Bone marrow aspirate smear. Field centered on one cell — 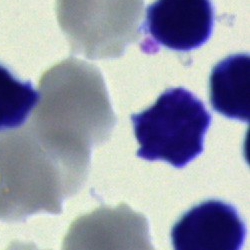 The cell shown is a lymphocyte.